Bone marrow aspirate smear.
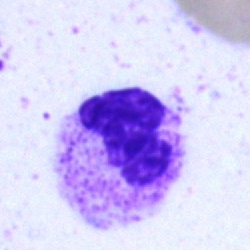
Q: Which cell type is shown here?
A: Segmented neutrophil.